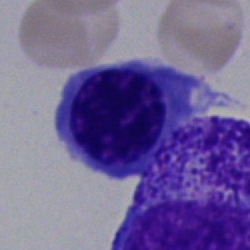

The cell shown is a normoblast.